Bone marrow smear · May-Grünwald-Giemsa stain · 40× objective, oil immersion:
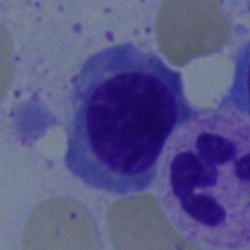

This is a nucleated red blood cell.